Bone marrow smear · May-Grünwald-Giemsa stain · 250×250 px
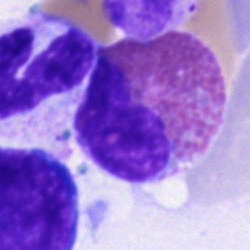

Specimen: bone marrow smear.
Cell type: eosinophilic granulocyte.